Bone marrow aspirate smear. May-Grünwald-Giemsa stain. 40× objective, oil immersion: 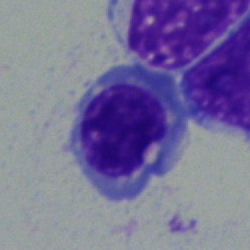Morphology consistent with a nucleated red blood cell.